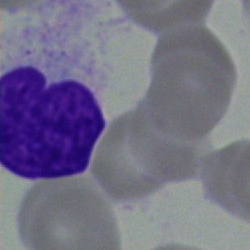

Single-cell crop from a bone marrow smear: artefact.